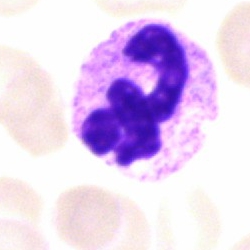 The classification is neutrophil (segmented).